Peripheral blood smear:
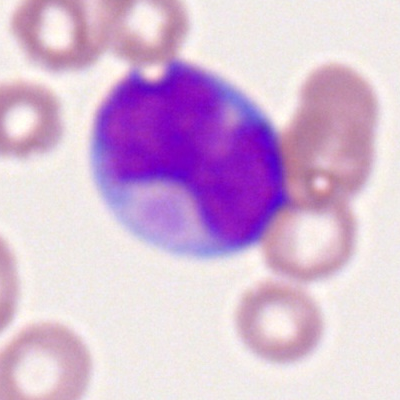
{"cell_type": "myeloblast", "lineage": "myeloid"}